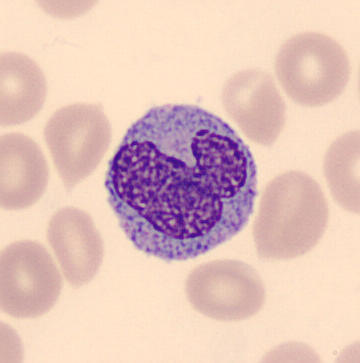 Classification = monocyte. Image: Peripheral blood film.